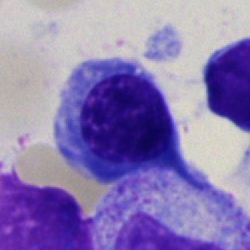

Normoblast.